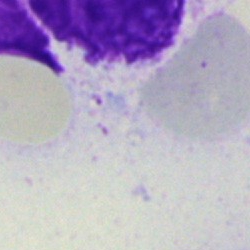The cell shown is an artifact.